Bone marrow aspirate smear.
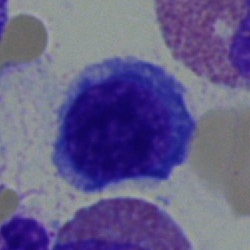 Impression → normoblast.